Bone marrow aspirate smear:
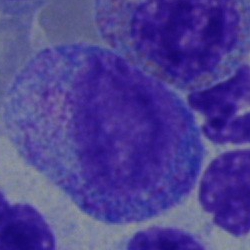
Specimen: bone marrow smear.
Cell type: progranulocyte.
Lineage: myeloid.